Bone marrow aspirate smear: 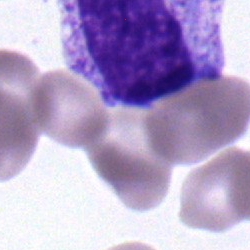 Cell type — myelocyte.